Bone marrow aspirate smear — 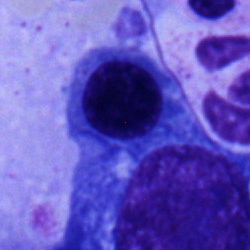Classification — erythroblast.